Bone marrow aspirate smear: 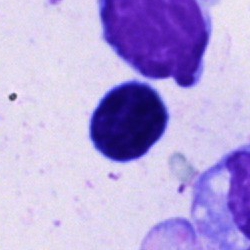

Specimen: bone marrow smear.
Cell: unidentifiable cell.